Cropped around one cell · May-Grünwald-Giemsa stain · bone marrow aspirate smear.
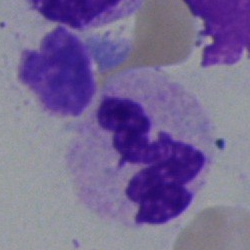

The cell is neutrophil (segmented).